Peripheral blood film — 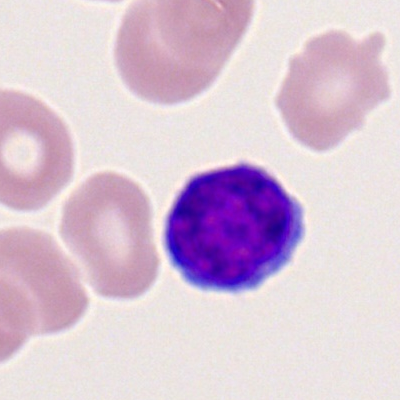 Cell: typical lymphocyte.